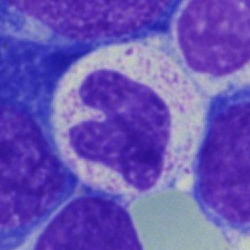Showing a neutrophil (segmented).